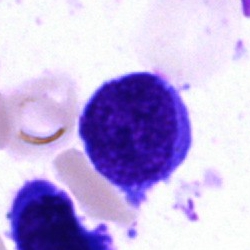 Impression → blast.